Bone marrow smear. May-Grünwald-Giemsa stain. Brightfield microscopy, 40× oil immersion — 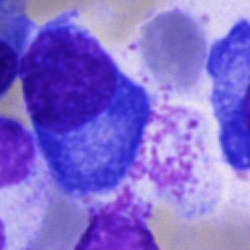This is a plasma cell.